40× objective, oil immersion; bone marrow aspirate smear: 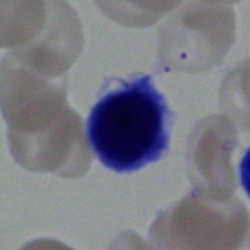
Cell = nucleated red blood cell.